Bone marrow aspirate smear. May-Grünwald-Giemsa/Pappenheim stain
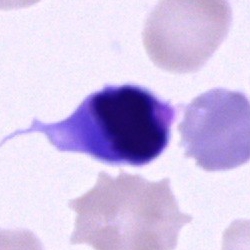Impression → unidentifiable cell.